Bone marrow smear.
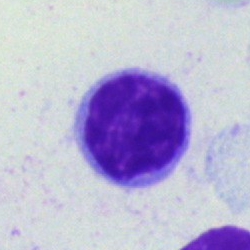
The cell type is lymphocyte.